Bone marrow aspirate smear
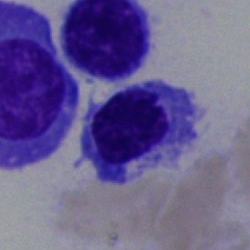
This is a normoblast.